Bone marrow smear: 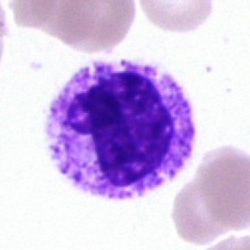

Specimen: bone marrow smear.
Cell: metamyelocyte.